Bone marrow aspirate smear
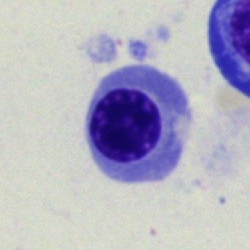Showing an erythroblast.